Bone marrow smear
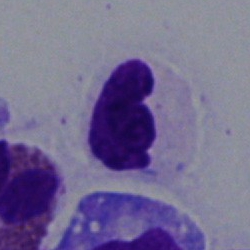
Polymorphonuclear neutrophil.